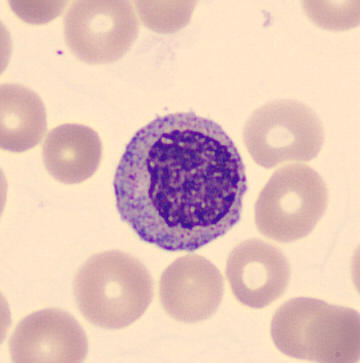

Preparation: Peripheral blood film.
The morphological class is myelocyte.